Peripheral blood film; Romanowsky-stained; single-cell crop.
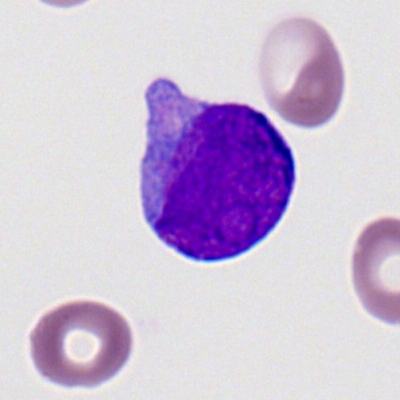 Q: Which cell type is shown here?
A: It is a myeloblast.